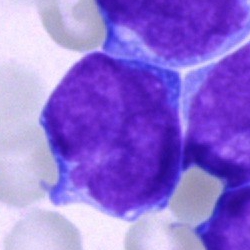Morphological class = blast.